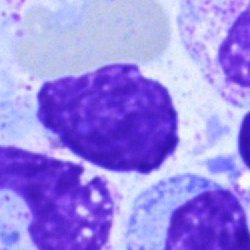Bone marrow smear showing an artifact.